Bone marrow aspirate smear · 250×250 px · brightfield microscopy, 40× oil immersion.
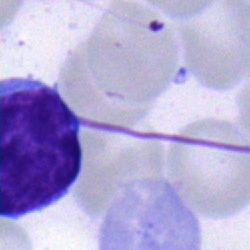

Morphological class = stab cell.